Field centered on one cell; bone marrow aspirate smear:
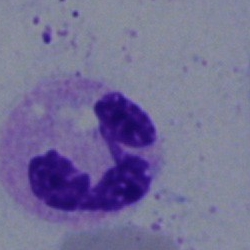
Specimen: bone marrow smear.
Cell type: segmented neutrophil.